Bone marrow aspirate smear · brightfield microscopy, 40× oil immersion · single-cell crop:
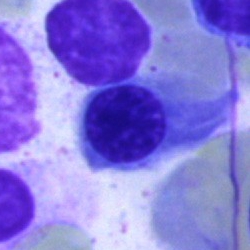 Q: What is the morphological classification of this cell?
A: A nucleated red cell.